250×250. Bone marrow smear: 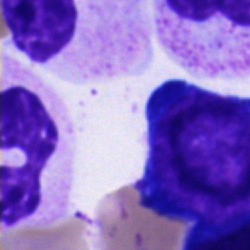Q: What cell is this?
A: This is a proerythroblast.